Brightfield microscopy, 40× oil immersion · 250×250 · bone marrow aspirate smear — 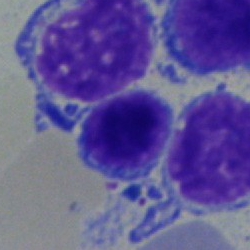
Lymphocyte.